Bone marrow aspirate smear:
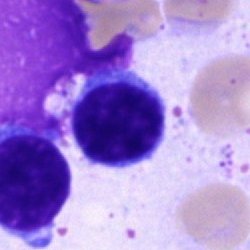This is a lymphocyte.